Peripheral blood film · field centered on one cell · image size 360×363 — 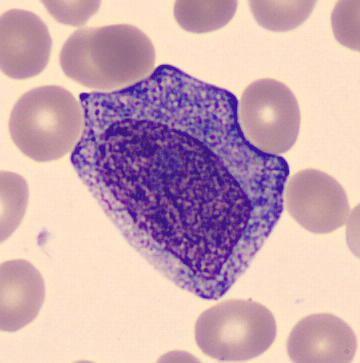Morphological class — promyelocyte.